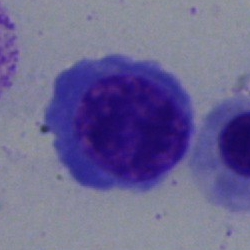 Q: Identify the cell.
A: This is a nucleated red blood cell.